Bone marrow aspirate smear:
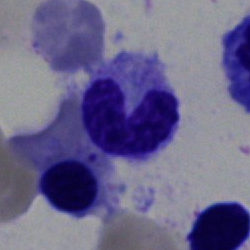 Cell at the center identified as a band-form neutrophil.